250×250 px. 40× objective, oil immersion. Bone marrow smear
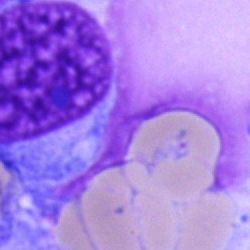
Impression — unidentifiable cell.